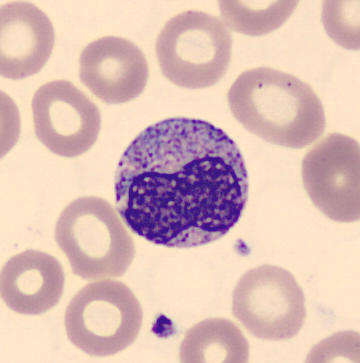Metamyelocyte.

Peripheral blood film.